Bone marrow smear — 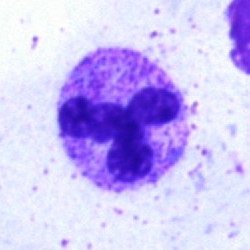 {"cell_type": "segmented neutrophil"}